Bone marrow smear.
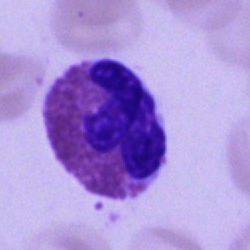 Impression — eosinophilic granulocyte.